Field centered on one cell. MGG-stained. Bone marrow aspirate smear: 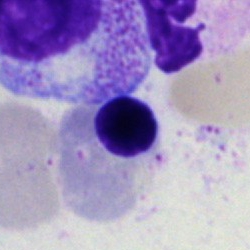
Cell = basophilic granulocyte.